Bone marrow aspirate smear
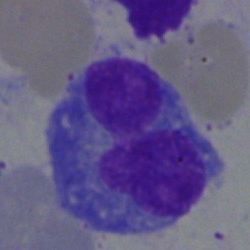The cell is plasmacyte.